Bone marrow smear.
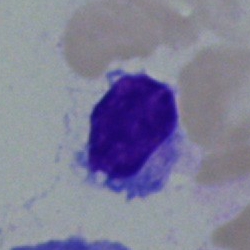

Cell at the center identified as a lymphocyte.